100× objective, oil immersion · Romanowsky stain · peripheral blood smear
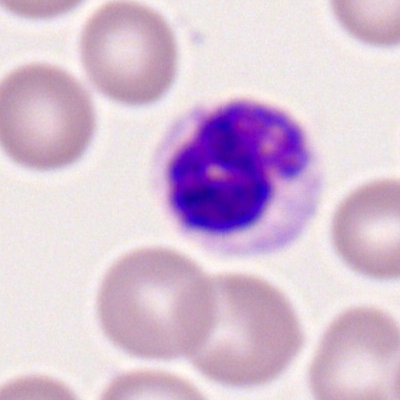Specimen: peripheral blood smear.
Classification: segmented neutrophil.
Lineage: myeloid.